250×250 px. Bone marrow aspirate smear. Cropped around one cell
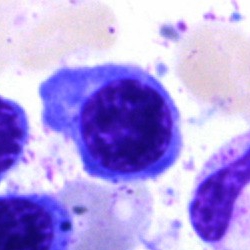

Q: Which cell type is shown here?
A: An erythroblast.